Bone marrow smear · brightfield, 40× oil-immersion objective: 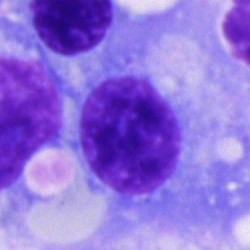 Showing a plasma cell.